Bone marrow aspirate smear: 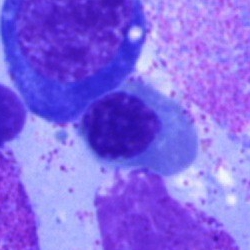 The morphological class is nucleated red blood cell.